Bone marrow aspirate smear · cropped around one cell:
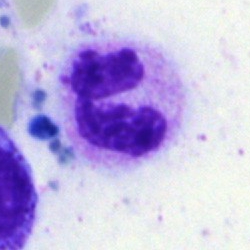Classification = neutrophil (segmented).